Bone marrow smear: 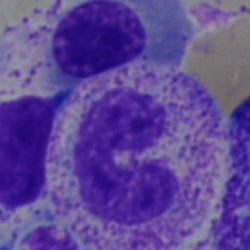 The cell shown is a band neutrophil.